Bone marrow smear.
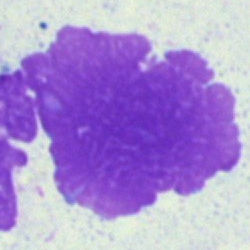
{"cell_type": "artefact"}